Bone marrow aspirate smear. Field centered on one cell — 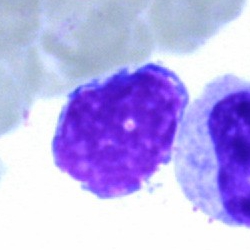 Cell type — artifact.